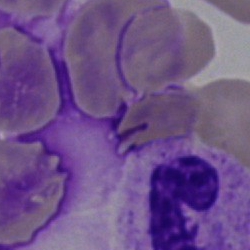{"cell_type": "artefact"}